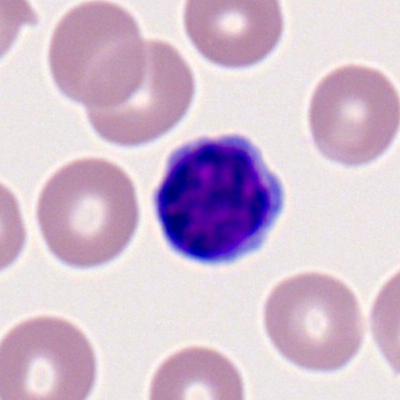 Lymphocyte.